Bone marrow smear. Field centered on one cell. 40× objective, oil immersion: 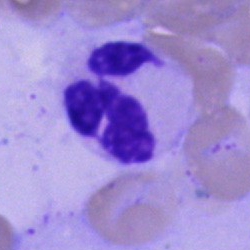 The cell shown is a polymorphonuclear neutrophil.